Bone marrow aspirate smear · cropped around one cell:
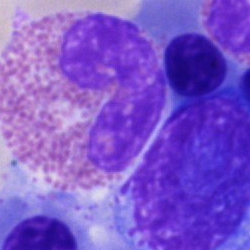

Classification: eosinophil.